MGG-stained · cropped around one cell · bone marrow aspirate smear — 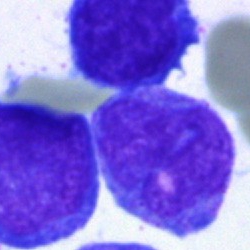Q: What cell is this?
A: A blast.